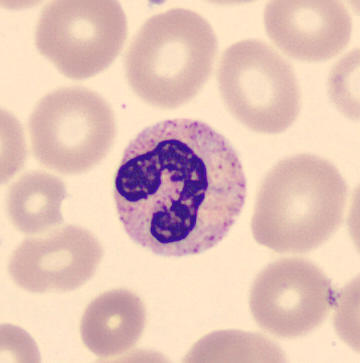 Specimen: peripheral blood film.
Morphological class: neutrophil (band).
Lineage: myeloid.